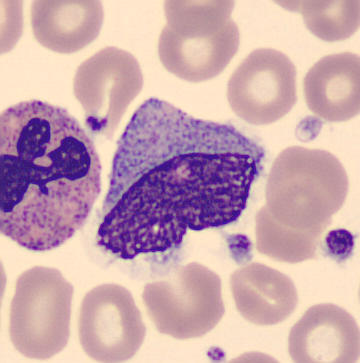Monocyte.